MGG-stained · bone marrow smear · 40× objective, oil immersion.
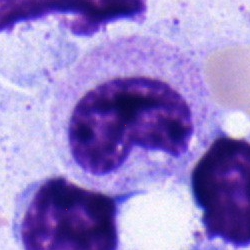 Classification = myelocyte.